Image size 250×250; cropped around one cell; bone marrow aspirate smear:
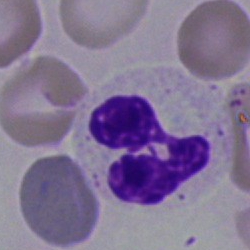

Morphology consistent with a polymorphonuclear neutrophil.